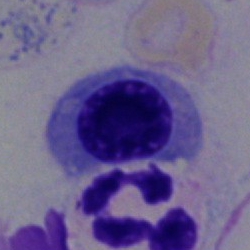 Impression — normoblast.